Bone marrow smear; cropped around one cell — 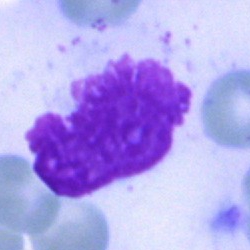Q: What is shown here?
A: This is an artefact.